Field centered on one cell; bone marrow aspirate smear — 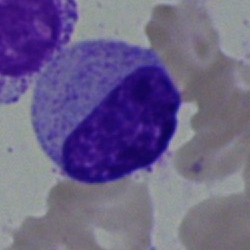

Q: What type of cell is this?
A: This is a myelocyte.